Bone marrow aspirate smear: 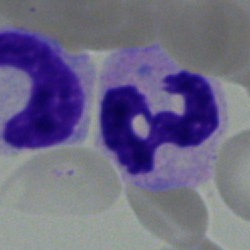
Morphology consistent with a neutrophil (segmented).